250 by 250 pixels; 40× objective, oil immersion; bone marrow aspirate smear: 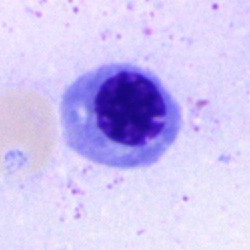

This is a nucleated red blood cell.